Romanowsky-type stain. Peripheral blood smear:
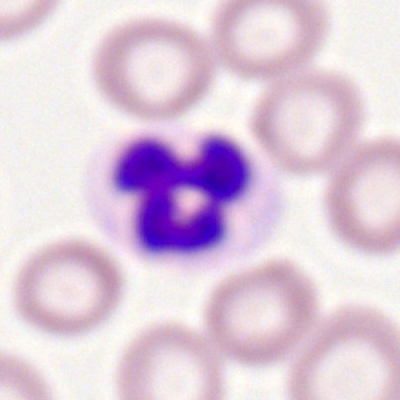

The cell shown is a segmented neutrophil.